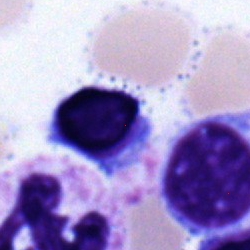
Lymphocyte.